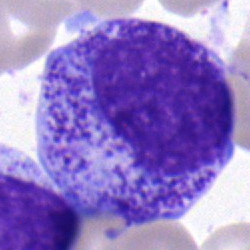
Classification — myelocyte.